Bone marrow smear:
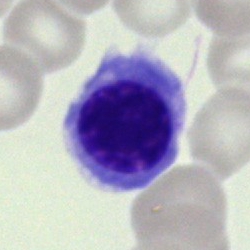 {"cell_type": "nucleated red blood cell", "lineage": "erythroid"}